Bone marrow smear
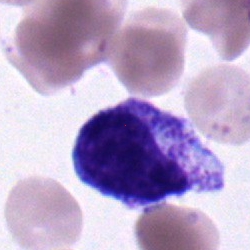

Cell — myelocyte.